Pappenheim-stained; bone marrow smear; field centered on one cell — 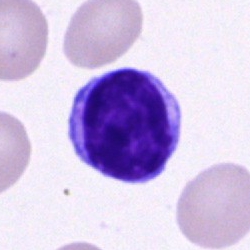Morphology consistent with a lymphocyte.